Bone marrow aspirate smear · brightfield, 40× oil-immersion objective
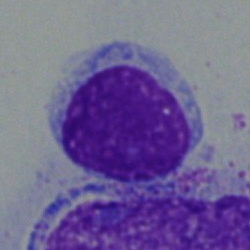 Specimen: bone marrow aspirate smear.
Morphological class: lymphocyte.
Lineage: lymphoid.